Bone marrow aspirate smear: 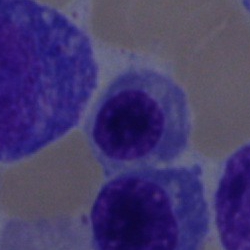
A nucleated red cell.